Peripheral blood smear · Romanowsky-stained · 400 by 400 pixels: 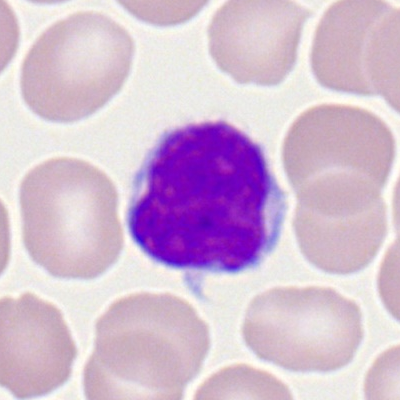
Lymphocyte.